Brightfield microscopy, 40× oil immersion · May-Grünwald-Giemsa stain · bone marrow smear
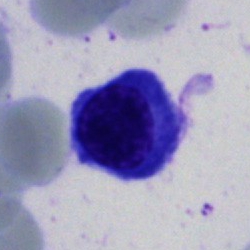
Morphology consistent with a nucleated red cell.